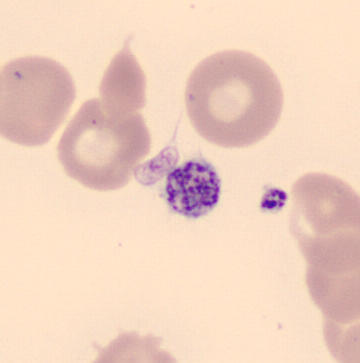
Identified as a thrombocyte.